Bone marrow smear · field centered on one cell · 250×250 px — 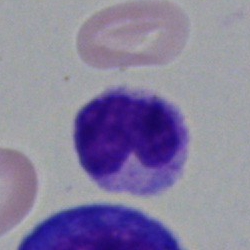 Impression — metamyelocyte.